Bone marrow smear — 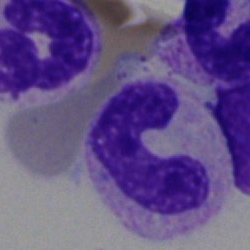

Morphology consistent with a stab cell.